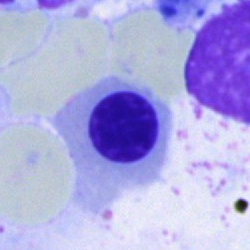
Morphological class = erythroblast.